Peripheral blood film — 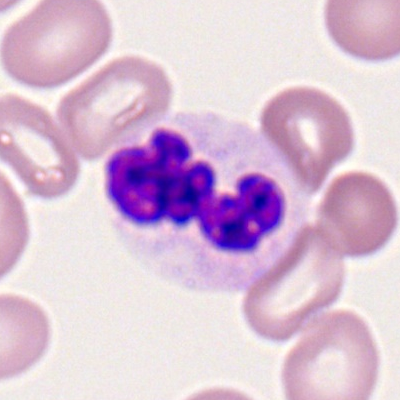 This is a segmented neutrophil.